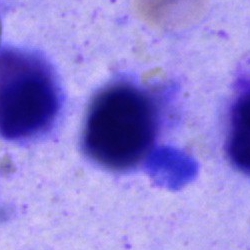 Impression — artefact.